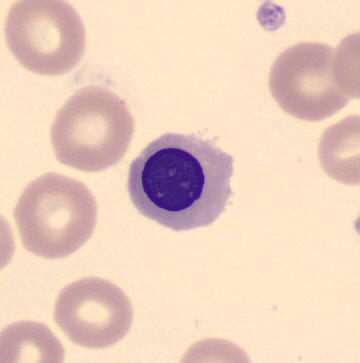
Impression — nucleated red cell.